Image size 250×250. Bone marrow smear
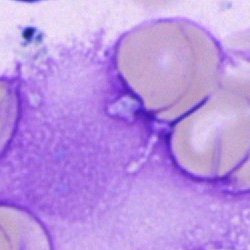 Q: What is shown here?
A: Artefact.